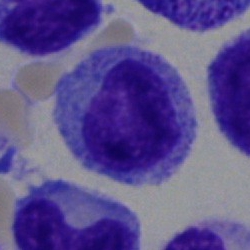 Cell type = promyelocyte.